Bone marrow smear: 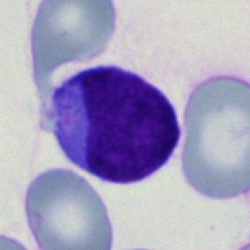 Q: What cell is this?
A: This is a blast.